Bone marrow aspirate smear.
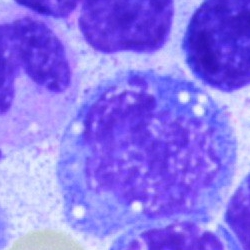 Impression → monocyte.